Bone marrow aspirate smear. May-Grünwald-Giemsa stain. Cropped around one cell
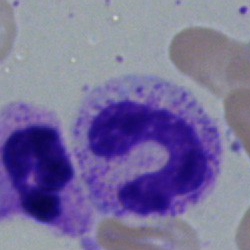

A neutrophil (band).